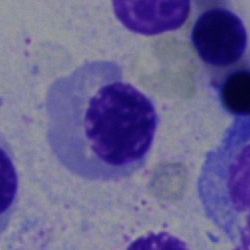

The cell shown is a normoblast.